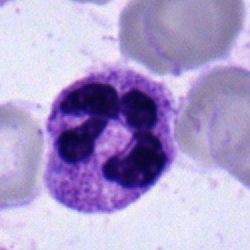
Neutrophil (segmented).